Cell of interest centered in the field; peripheral blood film:
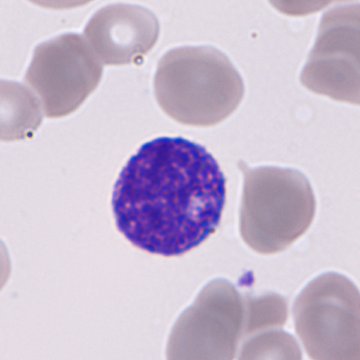 A granulocyte precursor.